Peripheral blood smear; 400×400: 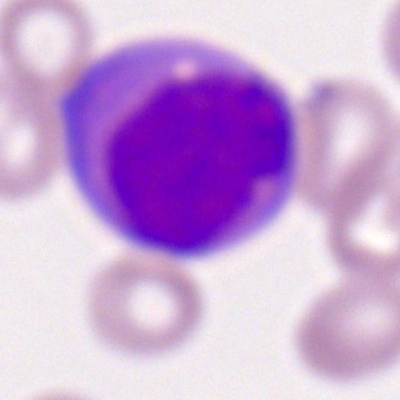
Morphology consistent with a myeloid blast.